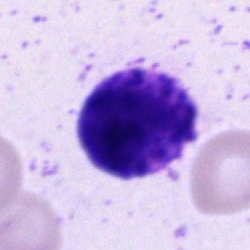

Morphology consistent with a basophil.